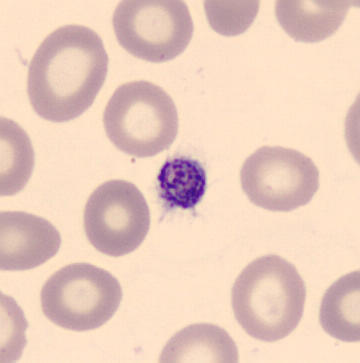 Specimen: peripheral blood smear.
Classification: thrombocyte. Automated cell imaging (CellaVision DM96).